Cell of interest centered in the field; bone marrow aspirate smear: 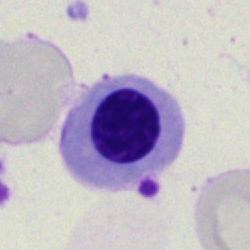
Cell — nucleated red blood cell.